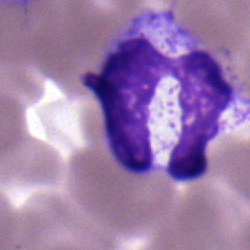The morphological class is segmented neutrophil.